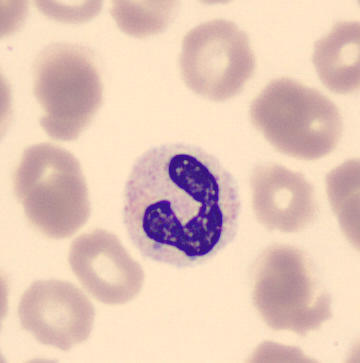The morphological class is band neutrophil.